Peripheral blood film · 400×400.
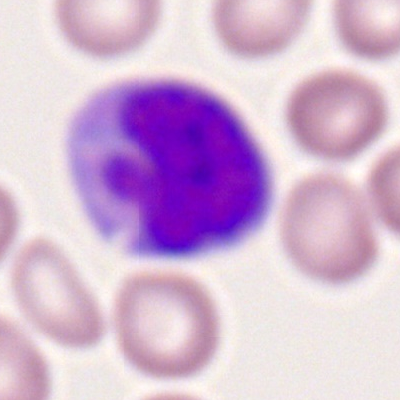
Impression — monocyte.